40× objective, oil immersion; bone marrow smear.
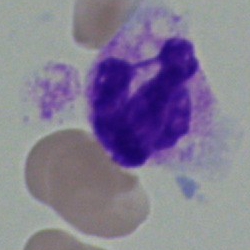
Morphological class — polymorphonuclear neutrophil.